M8 digital microscope (Precipoint), 100× oil immersion · peripheral blood film: 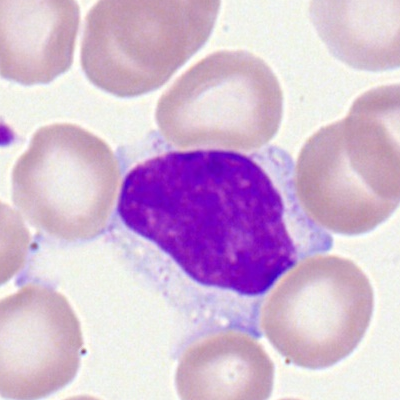 Showing a typical lymphocyte.